Pappenheim-stained · brightfield, 40× oil-immersion objective · bone marrow aspirate smear
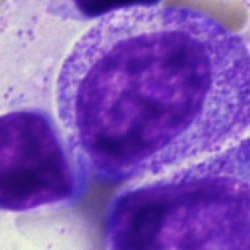
Morphology consistent with a myelocyte.